Bone marrow smear — 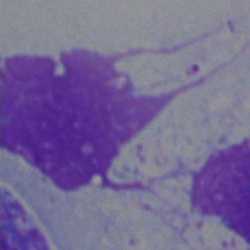

This is an artefact.